Bone marrow smear:
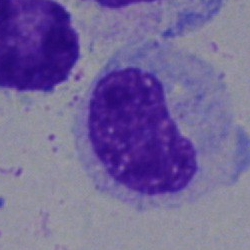Specimen: bone marrow smear.
Cell type: metamyelocyte.